40× objective, oil immersion. Bone marrow aspirate smear — 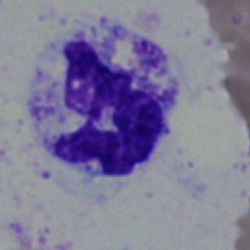 Cell at the center identified as a segmented neutrophil.